Field centered on one cell. Bone marrow aspirate smear. 250 by 250 pixels
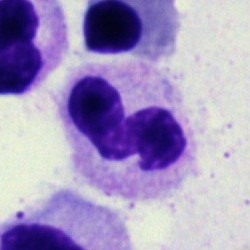Cell — polymorphonuclear neutrophil.